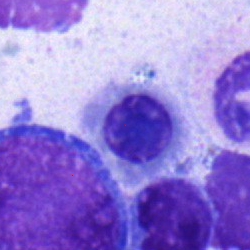Nucleated red cell.